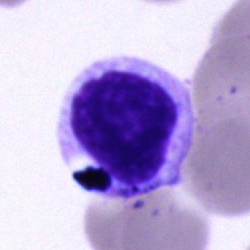

Unidentifiable cell.